Bone marrow smear · May-Grünwald-Giemsa stain · image size 250×250
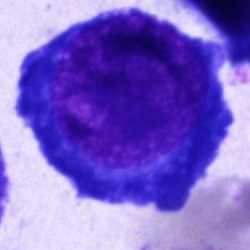
A proerythroblast.